Bone marrow smear
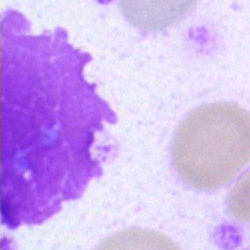 Q: What is shown here?
A: It is an artefact.